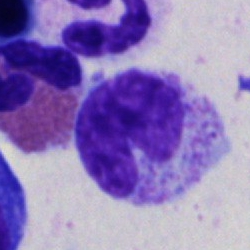Cell type: stab cell.